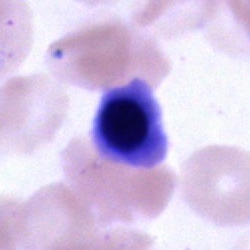 Showing a normoblast.